Brightfield microscopy, 40× oil immersion; bone marrow smear; 250×250 px
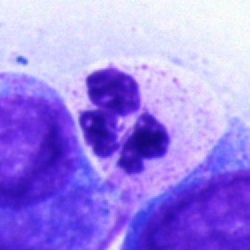Segmented neutrophil.